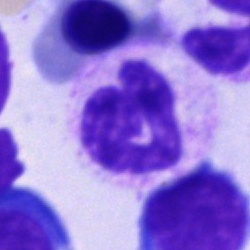 Bone marrow smear showing a polymorphonuclear neutrophil.